Bone marrow aspirate smear
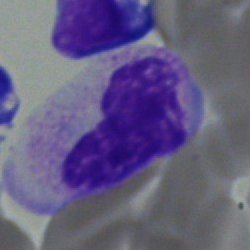
Specimen: bone marrow smear.
Morphological class: stab cell.